Pappenheim-stained · field centered on one cell · bone marrow smear — 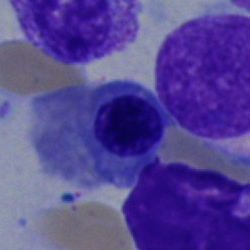Morphological class — erythroblast.